Bone marrow smear:
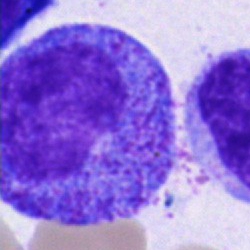

Q: What type of cell is this?
A: Promyelocyte.